Pappenheim-stained. 250×250. Bone marrow aspirate smear — 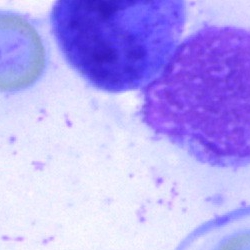 Cell at the center identified as an artifact.